Bone marrow aspirate smear
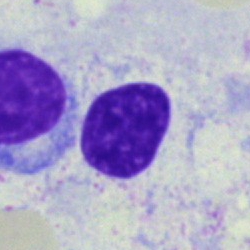

Morphology consistent with a lymphocyte.